MGG-stained; bone marrow smear; 250×250
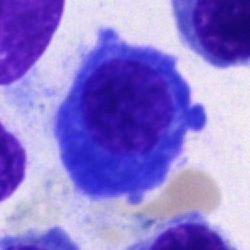
Morphology — plasmacyte.